Pappenheim-stained; bone marrow aspirate smear; 250 by 250 pixels.
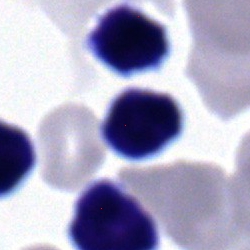

Specimen: bone marrow smear.
Morphological class: lymphocyte.
Lineage: lymphoid.